Bone marrow smear; 250 by 250 pixels.
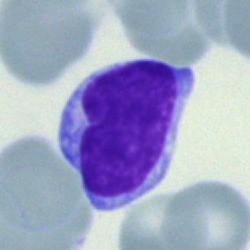

Cell type = lymphocyte.